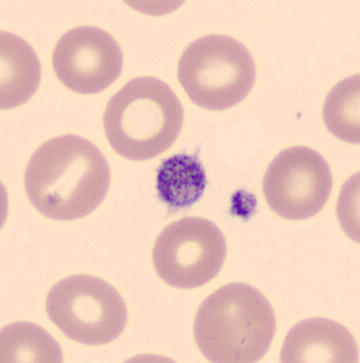

Q: What is shown here?
A: A platelet.

Peripheral blood film.